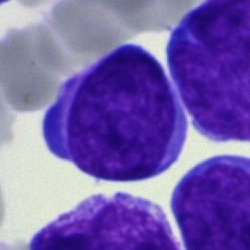Specimen: bone marrow smear.
Morphological class: blast.